Cropped around one cell; peripheral blood film — 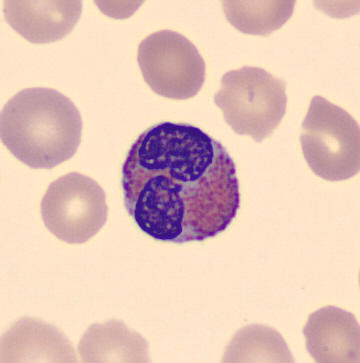 Cell type: eosinophil.